Bone marrow smear — 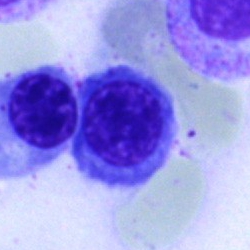

Q: What is the morphological classification of this cell?
A: An erythroblast.